40× objective, oil immersion; bone marrow aspirate smear
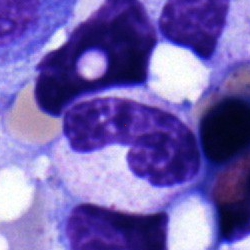 Classification: band neutrophil.